Bone marrow aspirate smear — 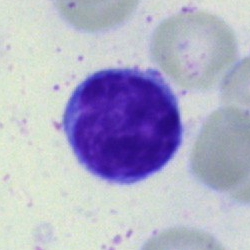 The cell shown is a lymphocyte.